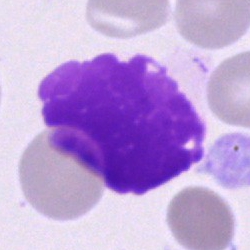Q: What is shown here?
A: Artifact.